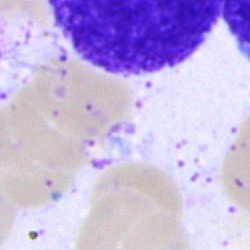 Cell at the center identified as an artifact.